Bone marrow smear · MGG-stained — 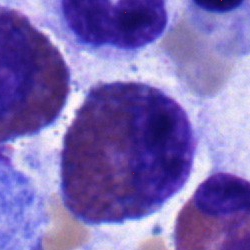This is a metamyelocyte.